250×250 px; bone marrow aspirate smear — 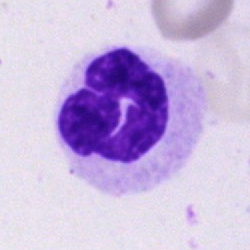

Segmented neutrophil.